Bone marrow smear. Field centered on one cell:
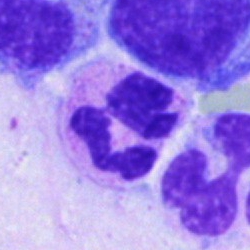

Specimen: bone marrow aspirate smear.
Cell type: neutrophil (segmented).